Bone marrow aspirate smear.
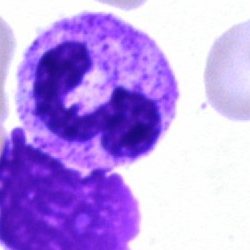Showing a segmented neutrophil.